Bone marrow aspirate smear · cropped around one cell.
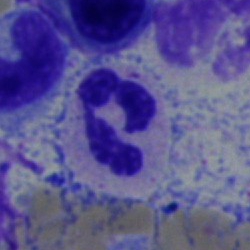 Cell type = neutrophil (segmented).